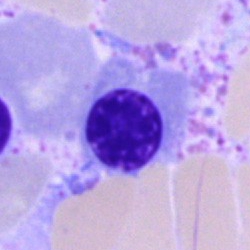Q: Identify the cell.
A: Blast cell.